Bone marrow aspirate smear · May-Grünwald-Giemsa stain
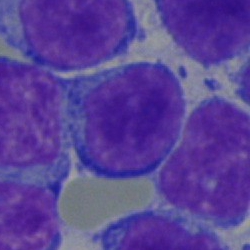Morphology consistent with a lymphocyte.